250×250 · bone marrow smear — 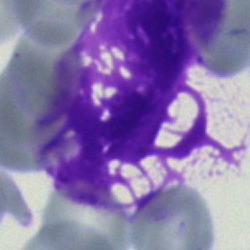
Cell type: artefact.